Cropped around one cell; bone marrow aspirate smear — 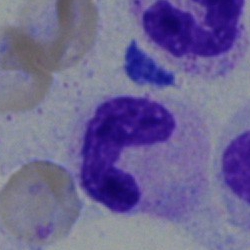 Band-form neutrophil.